Bone marrow smear; 250 by 250 pixels:
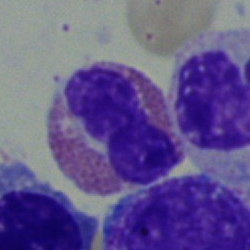

Cell type — eosinophilic granulocyte.